Bone marrow smear · 40× objective, oil immersion
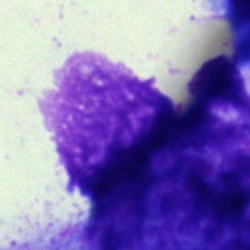

An artifact.